Peripheral blood smear; cell of interest centered in the field; M8 digital microscope (Precipoint), 100× oil immersion — 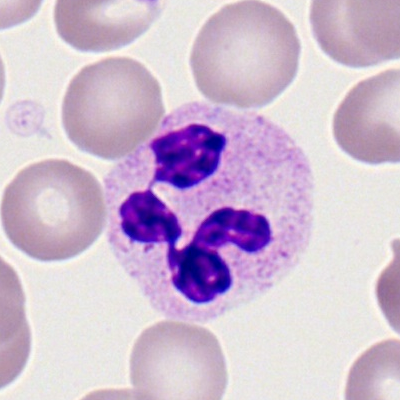Impression — polymorphonuclear neutrophil.